Bone marrow aspirate smear; brightfield microscopy, 40× oil immersion:
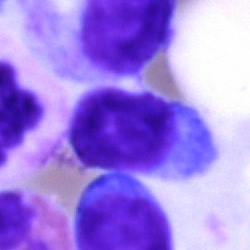 {"cell_type": "lymphocyte", "lineage": "lymphoid"}